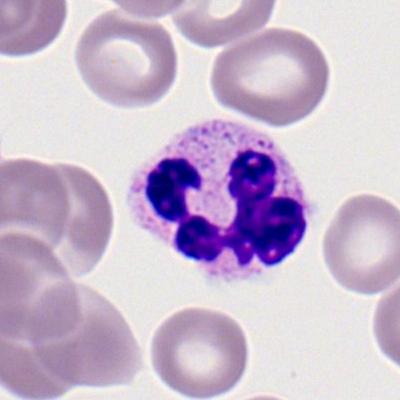

Cell — segmented neutrophil.